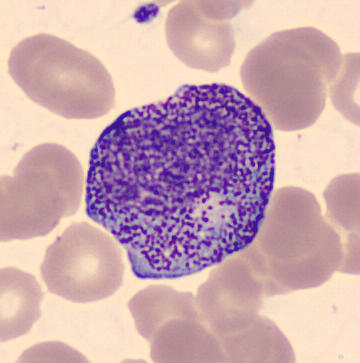 Cell of interest centered in the field; peripheral blood film; CellaVision DM96 digital cell image. A myelocyte.